Bone marrow aspirate smear.
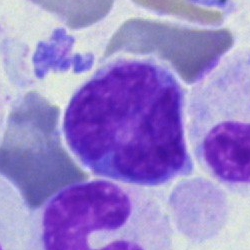

Morphological class: monocyte.